Bone marrow smear:
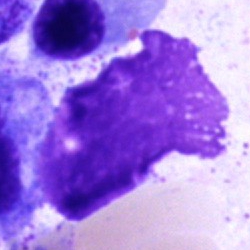

Classification = artifact.